Image size 250×250; bone marrow aspirate smear; 40× oil immersion:
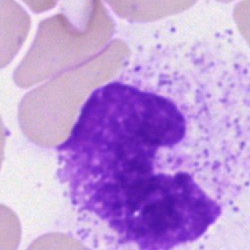

Specimen: bone marrow aspirate smear.
Cell: artifact.